Bone marrow smear
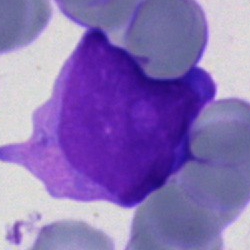
Q: Which cell type is shown here?
A: A blast.